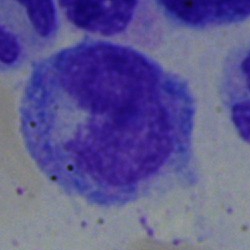 Impression — monocyte.